Bone marrow aspirate smear:
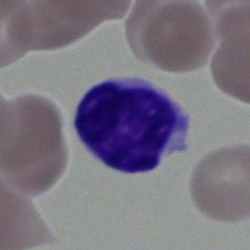
{"cell_type": "lymphocyte"}